250×250 px · bone marrow smear · field centered on one cell
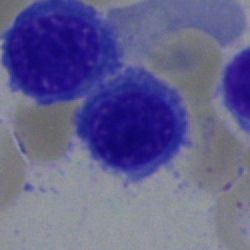 Morphology — nucleated red blood cell.